250×250; bone marrow smear — 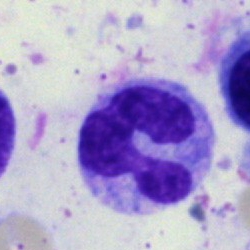 The morphological class is monocyte.